Bone marrow aspirate smear. 40× oil immersion:
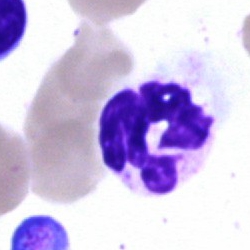

Cell type — segmented neutrophil.